Bone marrow smear. 40× objective, oil immersion. Cell of interest centered in the field — 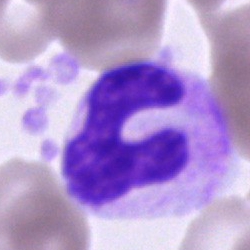

This is a stab cell.